Peripheral blood film — 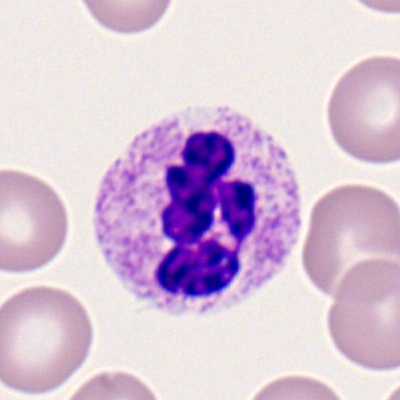Cell at the center identified as a polymorphonuclear neutrophil.